Bone marrow aspirate smear — 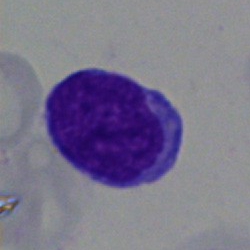

Specimen: bone marrow smear.
Cell: blast cell.